Bone marrow aspirate smear. Pappenheim-stained: 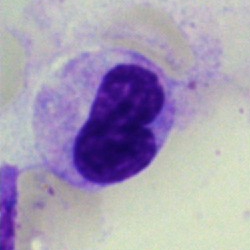Morphology consistent with a band neutrophil.